MGG-stained · 250 by 250 pixels · bone marrow smear — 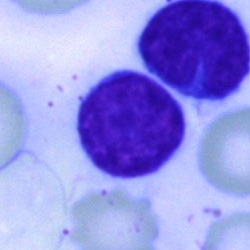

Specimen: bone marrow aspirate smear.
Classification: lymphocyte.
Lineage: lymphoid.